Bone marrow smear. Cropped around one cell. Brightfield, 40× oil-immersion objective.
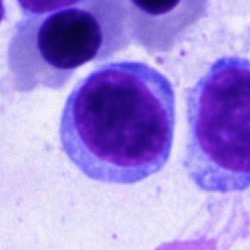Cell at the center identified as a lymphocyte.